Bone marrow aspirate smear:
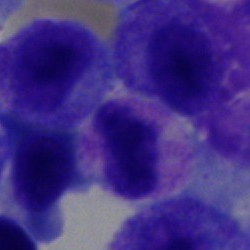
The cell shown is a segmented neutrophil.